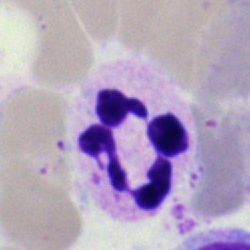Cell at the center identified as a polymorphonuclear neutrophil.